Bone marrow aspirate smear. 40× objective, oil immersion:
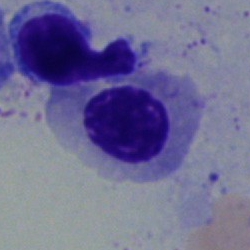
Specimen: bone marrow smear.
Classification: normoblast.
Lineage: erythroid.